Bone marrow smear: 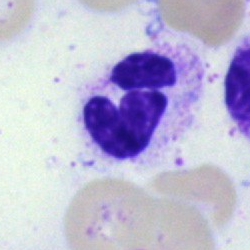
Classification — segmented neutrophil.